250×250 · bone marrow aspirate smear: 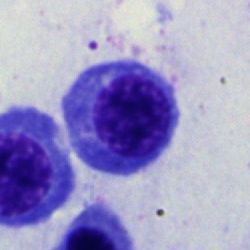
Specimen: bone marrow smear.
Cell type: nucleated red blood cell.
Lineage: erythroid.